Peripheral blood smear. 400 by 400 pixels. Field centered on one cell.
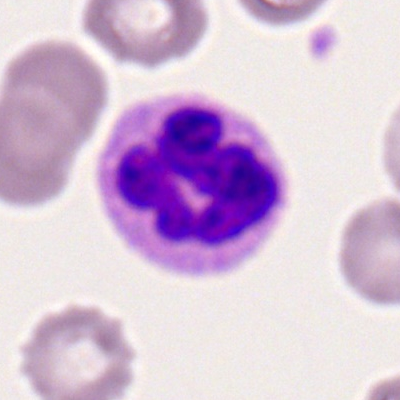 Showing a neutrophil (segmented).